Peripheral blood smear: 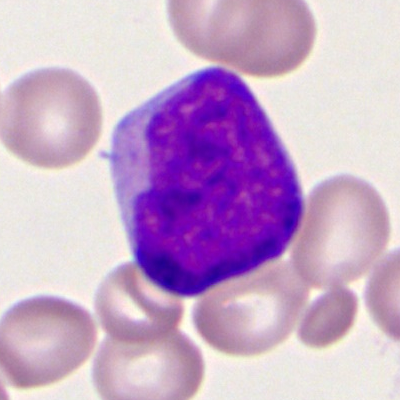
Specimen: peripheral blood smear.
Cell type: myeloid blast.